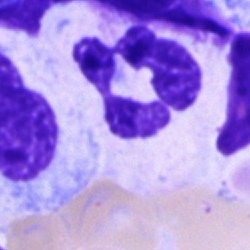
Bone marrow smear showing a neutrophil (segmented).